Bone marrow aspirate smear · Pappenheim-stained — 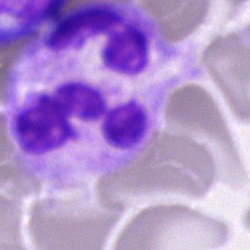

This is a polymorphonuclear neutrophil.